Peripheral blood smear. Image size 400×400. Cell of interest centered in the field: 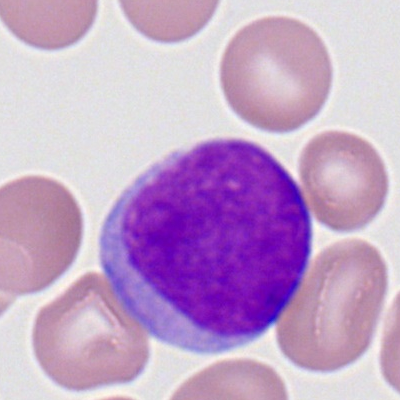
The cell shown is a myeloblast.